250 by 250 pixels; 40× objective, oil immersion; bone marrow aspirate smear.
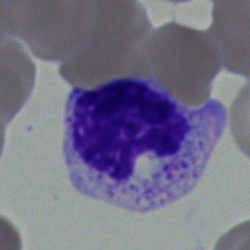
Morphology consistent with a myelocyte.